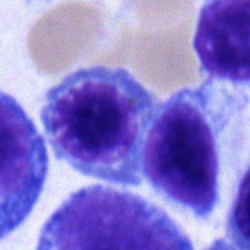 Q: What type of cell is this?
A: Nucleated red blood cell.